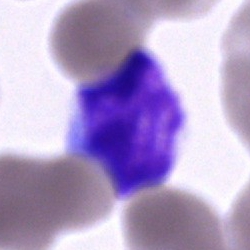
Impression — lymphocyte.